Bone marrow aspirate smear
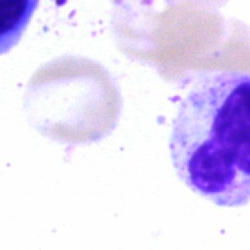

Cell at the center identified as an artifact.